Brightfield microscopy, 40× oil immersion · single-cell crop · bone marrow smear
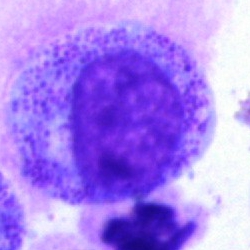
The morphological class is promyelocyte.